Peripheral blood smear · Romanowsky-type stain
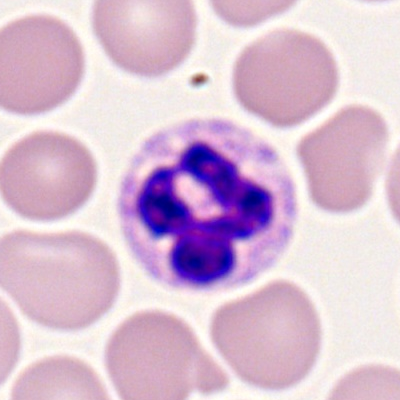
Cell = polymorphonuclear neutrophil.